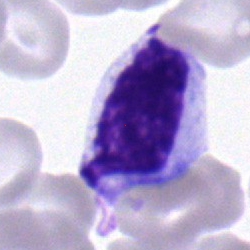Bone marrow aspirate smear, cell at the center — lymphocyte.